Bone marrow aspirate smear
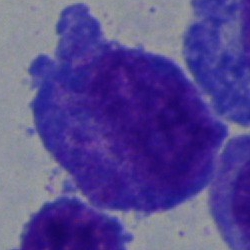

Cell: promyelocyte.